May-Grünwald-Giemsa stain. Bone marrow aspirate smear: 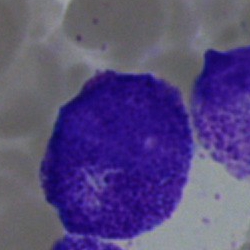

Myelocyte.